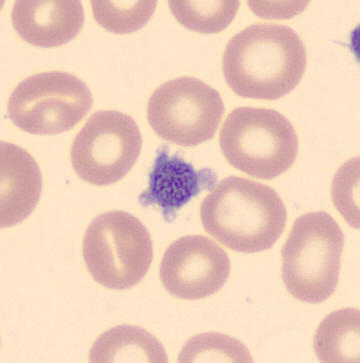Peripheral blood smear. Q: What is this?
A: Platelet.